Bone marrow smear — 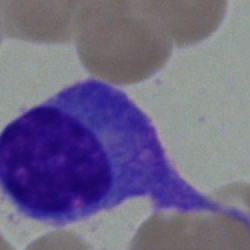

Morphology consistent with a plasma cell.